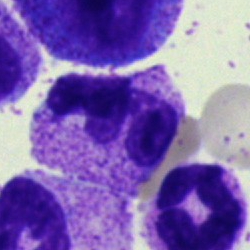Q: What is shown here?
A: It is a segmented neutrophil.